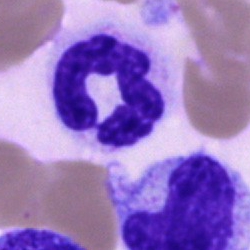

Classification — segmented neutrophil.